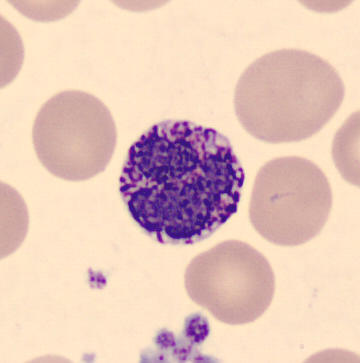Identified as a basophil.